Bone marrow aspirate smear — 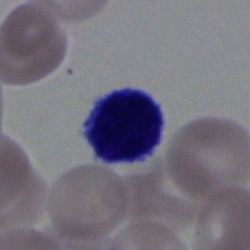

Lymphocyte.